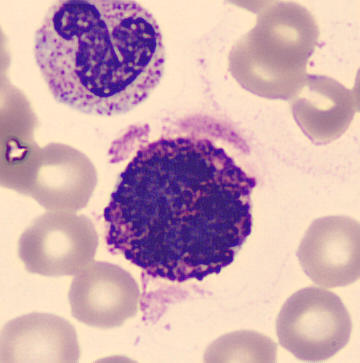
Q: What cell is this?
A: A basophil.

Image: Field centered on one cell · peripheral blood smear.